Bone marrow smear:
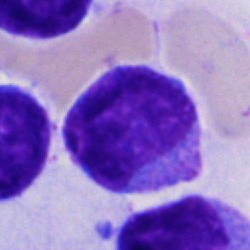

Showing a blast.